40× objective, oil immersion · bone marrow aspirate smear
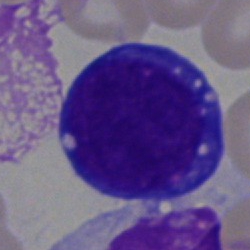

Cell type = blast cell.